Bone marrow smear
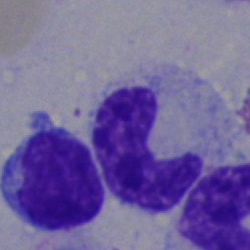 Morphology → neutrophil (band).